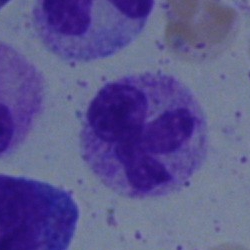Specimen: bone marrow smear.
Classification: polymorphonuclear neutrophil.
Lineage: myeloid.